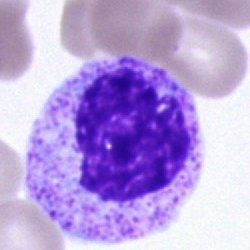

Bone marrow aspirate smear, cell at the center — myelocyte.